40× oil immersion. Bone marrow smear: 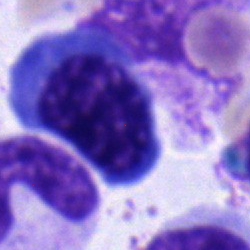 This is a normoblast.